Cell of interest centered in the field. Bone marrow smear
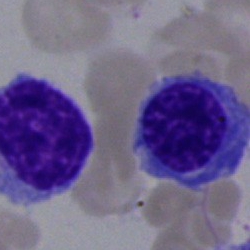Morphological class: normoblast.